Bone marrow aspirate smear:
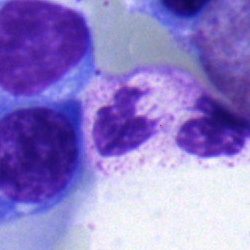

The cell shown is a segmented neutrophil.